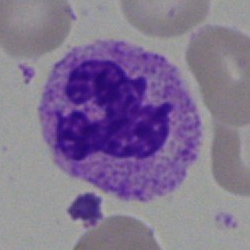

The cell is neutrophil (segmented).